Bone marrow aspirate smear:
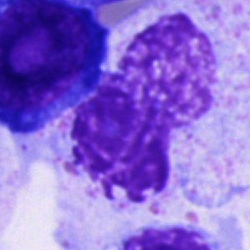Artefact.